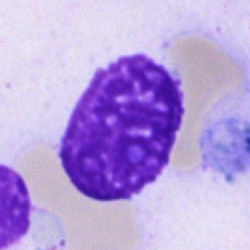The cell type is artefact.